Bone marrow smear · field centered on one cell: 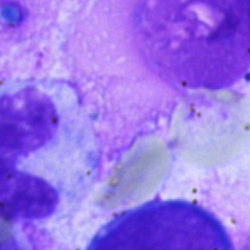Q: What is shown here?
A: Artifact.